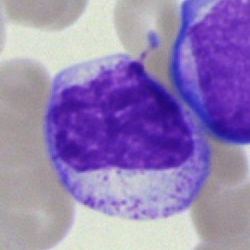
{"cell_type": "unidentifiable cell"}